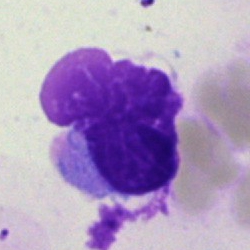

Q: What is shown here?
A: This is an artefact.